Bone marrow aspirate smear · Pappenheim-stained — 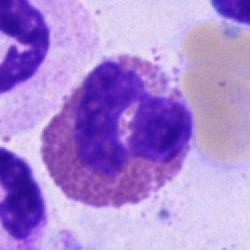
Classification — eosinophil.